Bone marrow aspirate smear; 40× oil immersion:
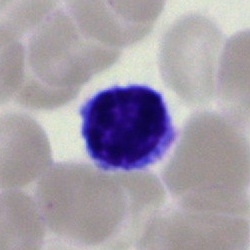

Specimen: bone marrow smear.
Classification: lymphocyte.